Bone marrow aspirate smear:
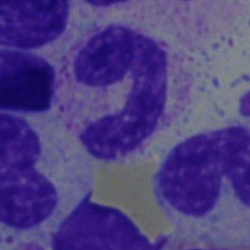
Specimen: bone marrow aspirate smear.
Morphological class: band-form neutrophil.